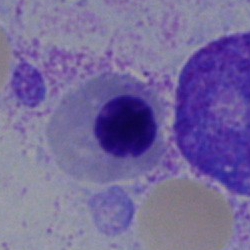 Specimen: bone marrow smear.
Morphological class: nucleated red cell.
Lineage: erythroid.